Bone marrow smear.
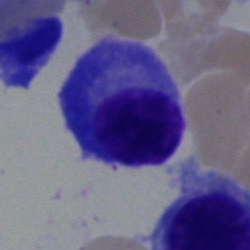 The cell shown is a plasmacyte.